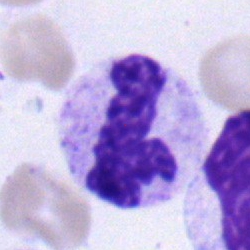Q: What is shown here?
A: It is a neutrophil (segmented).